Bone marrow aspirate smear. Image size 250×250. May-Grünwald-Giemsa/Pappenheim stain.
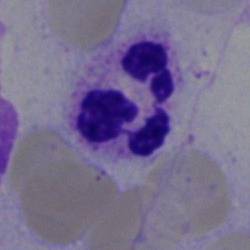 Showing a neutrophil (segmented).